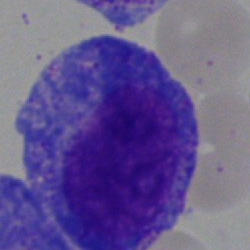 The classification is progranulocyte.